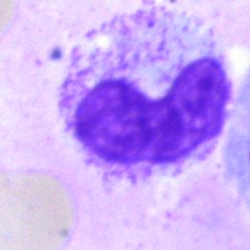The cell type is stab cell.